Peripheral blood smear — 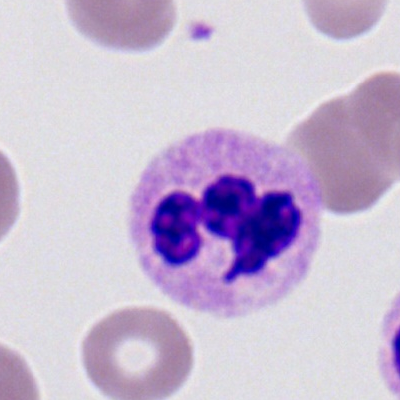

Specimen: peripheral blood smear.
Cell type: segmented neutrophil.
Lineage: myeloid.